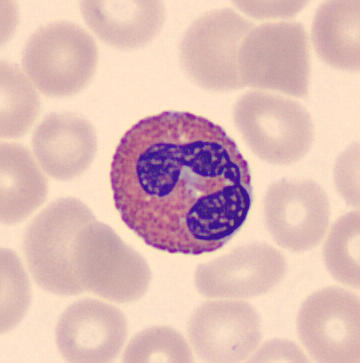
Acquisition: Peripheral blood film.
Impression → eosinophilic granulocyte.